Bone marrow aspirate smear; 250×250 px:
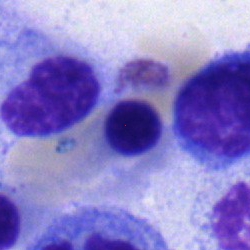This is a normoblast.